Cropped around one cell · bone marrow smear
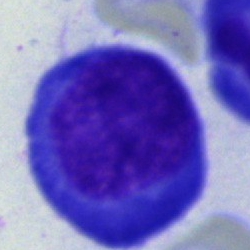

A normoblast.